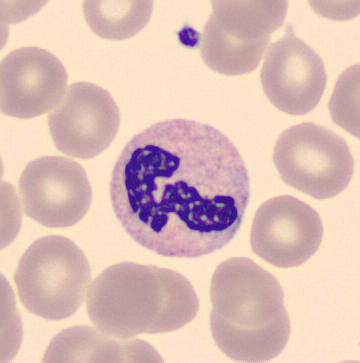 Cell type — neutrophil (segmented).
Peripheral blood smear.